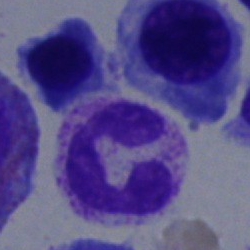
The cell type is neutrophil (segmented).